Brightfield microscopy, 40× oil immersion. Bone marrow smear.
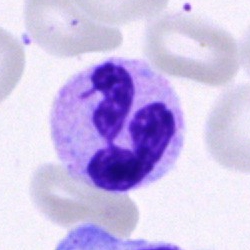Morphological class: polymorphonuclear neutrophil.